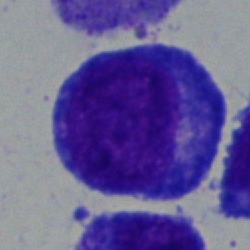Q: What is shown here?
A: This is a progranulocyte.